Bone marrow smear. Cropped around one cell. MGG-stained — 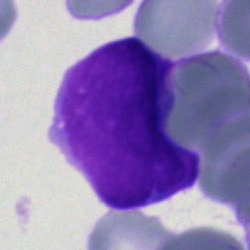 The cell is blast cell.